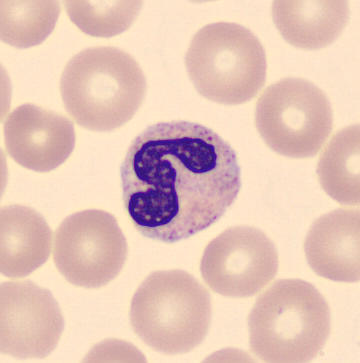

MGG stain · peripheral blood film. Classification: neutrophil (segmented).